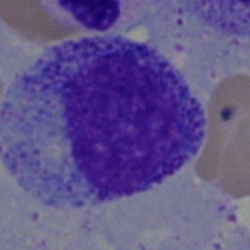

{"cell_type": "progranulocyte"}